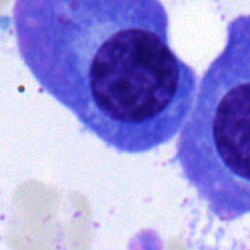Specimen: bone marrow aspirate smear.
Morphological class: plasma cell.